Bone marrow aspirate smear:
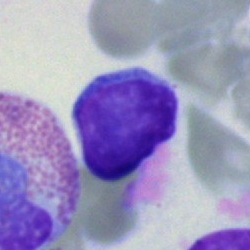 The cell is lymphocyte.